Bone marrow smear — 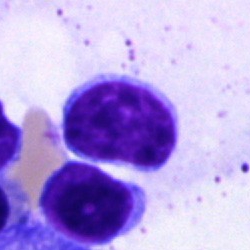Q: What is the morphological classification of this cell?
A: Lymphocyte.